Bone marrow aspirate smear:
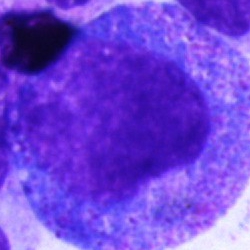 Cell type: promyelocyte.